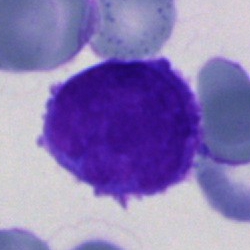

Specimen: bone marrow smear.
Classification: blast.